250×250 px. Cell of interest centered in the field. Bone marrow aspirate smear.
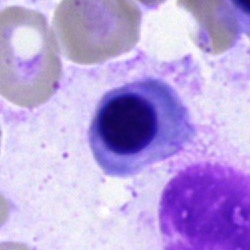
Morphological class — nucleated red cell.